40× objective, oil immersion · 250×250 px · bone marrow aspirate smear.
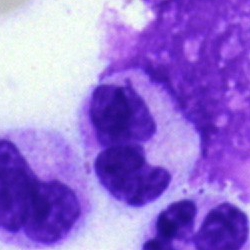 Showing a neutrophil (segmented).